Bone marrow smear · 40× oil immersion:
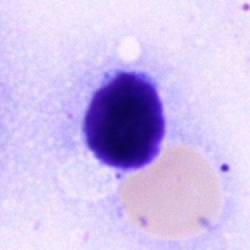
Morphological class: lymphocyte.